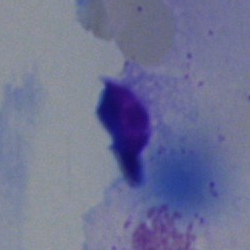 Impression — artefact.